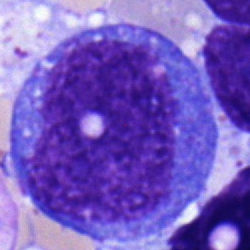

Specimen: bone marrow aspirate smear.
Morphological class: progranulocyte.
Lineage: myeloid.